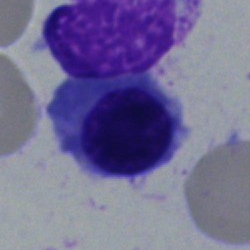 {"cell_type": "normoblast"}